Bone marrow smear: 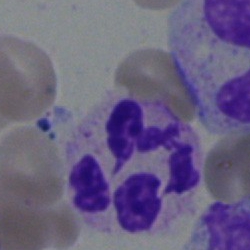 Showing a polymorphonuclear neutrophil.